Bone marrow smear
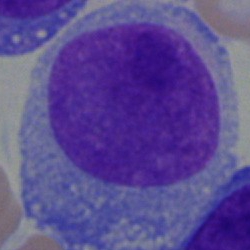 Specimen: bone marrow smear.
Cell type: blast.